250×250. Bone marrow aspirate smear. 40× oil immersion.
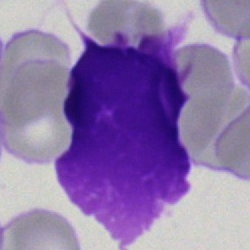

The cell shown is an artifact.